Bone marrow aspirate smear:
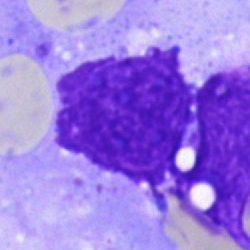

Morphology consistent with an artefact.